Bone marrow aspirate smear
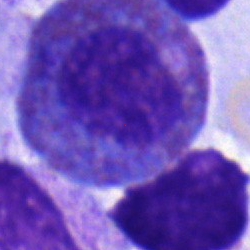This is an eosinophilic granulocyte.